Bone marrow aspirate smear
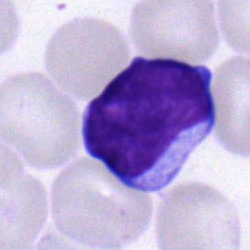

Q: What is the morphological classification of this cell?
A: It is a lymphocyte.